MGG-stained. Bone marrow smear. Brightfield microscopy, 40× oil immersion — 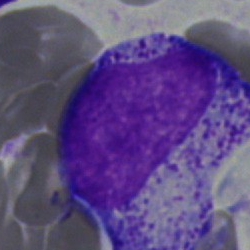Q: Identify the cell.
A: Myelocyte.